Bone marrow aspirate smear.
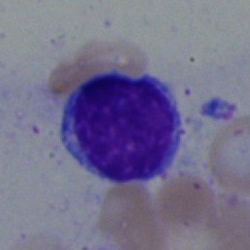Showing a lymphocyte.